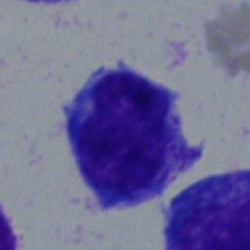
A blast on a bone marrow smear.